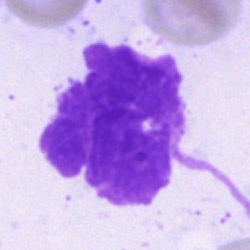

Specimen: bone marrow aspirate smear.
Cell type: artifact.